Bone marrow aspirate smear. 40× objective, oil immersion.
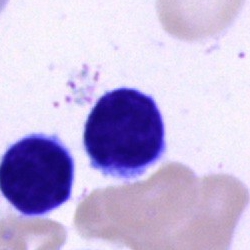

Morphology consistent with a lymphocyte.